Bone marrow smear:
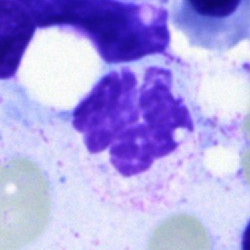

Specimen: bone marrow smear.
Cell: artefact.